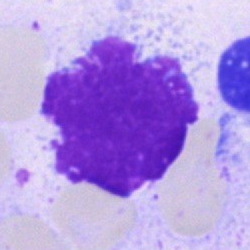Classification — artefact.